Bone marrow aspirate smear.
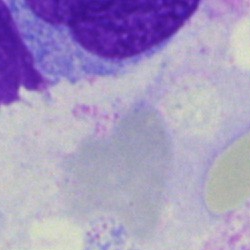

Cell at the center identified as an artefact.